400×400. Peripheral blood smear — 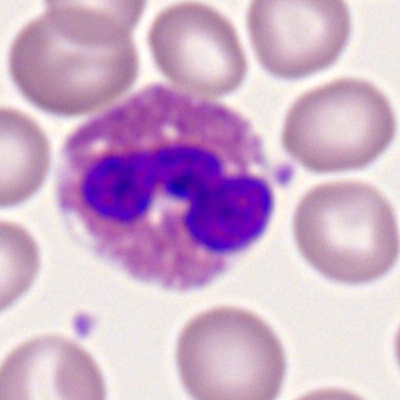 Eosinophilic granulocyte.